Peripheral blood film. Cell of interest centered in the field — 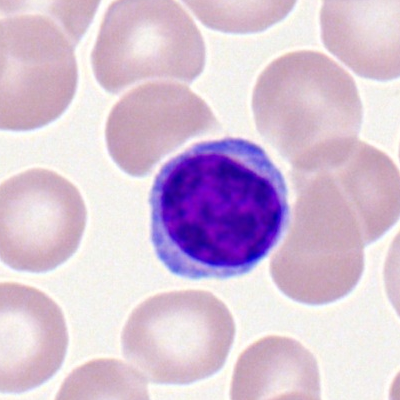
Morphology consistent with a typical lymphocyte.